Bone marrow smear
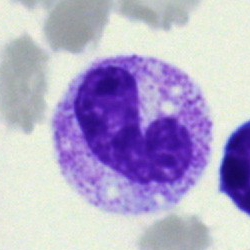 Cell = band neutrophil.